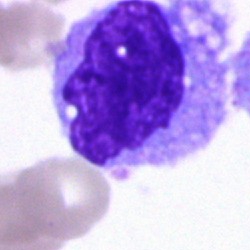 {"cell_type": "monocyte"}